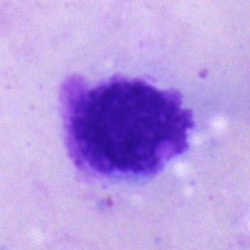
An artefact on a bone marrow smear.